Bone marrow aspirate smear — 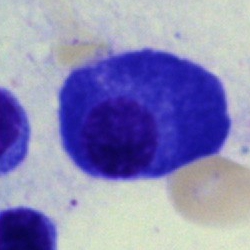 A plasmacyte.